Bone marrow aspirate smear. Cropped around one cell — 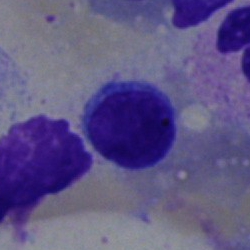 Lymphocyte.